Bone marrow smear:
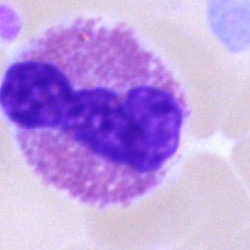 Classification: eosinophil.